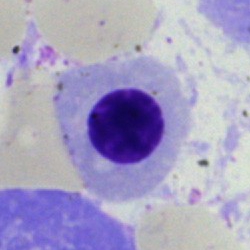
Nucleated red cell.